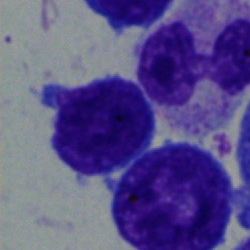

Classification: blast.